Peripheral blood film.
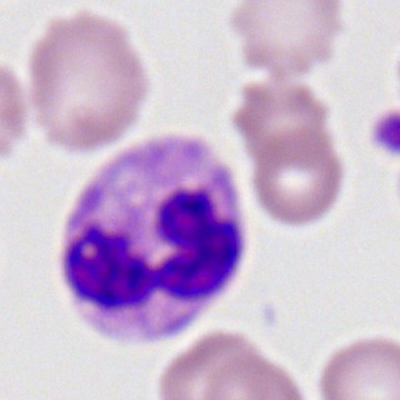Segmented neutrophil.